Bone marrow smear. 250×250 px:
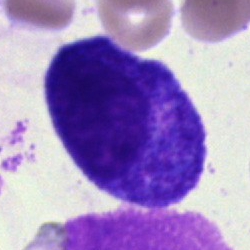

Cell at the center identified as a progranulocyte.